Bone marrow smear · May-Grünwald-Giemsa stain · image size 250×250:
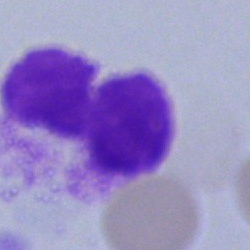Impression — artifact.